Bone marrow aspirate smear · brightfield, 40× oil-immersion objective:
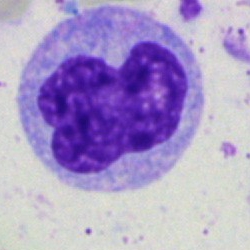

Q: What type of cell is this?
A: This is a monocyte.